CellaVision DM96 digital cell image; peripheral blood film — 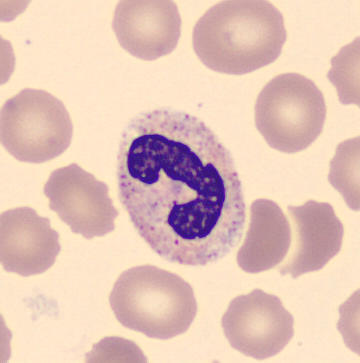Morphology consistent with a stab cell.